Bone marrow smear.
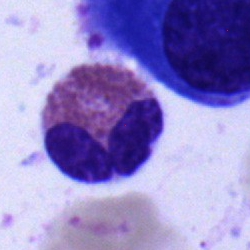 Showing an eosinophilic granulocyte.